Bone marrow aspirate smear
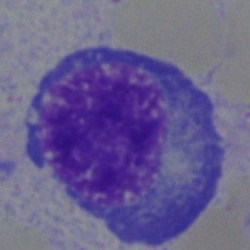
Q: What cell is this?
A: This is an erythroblast.